Brightfield microscopy, 40× oil immersion. Bone marrow smear. Pappenheim-stained: 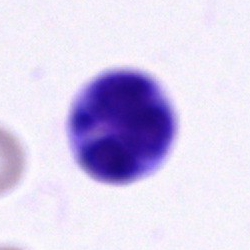

The cell type is unidentifiable cell.